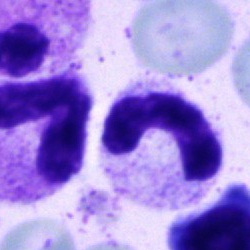Bone marrow smear showing a band neutrophil.